Bone marrow aspirate smear. Brightfield microscopy, 40× oil immersion. Cropped around one cell:
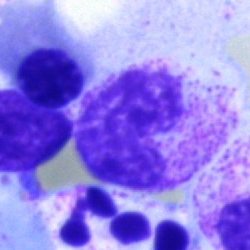 Morphology → metamyelocyte.